Bone marrow aspirate smear — 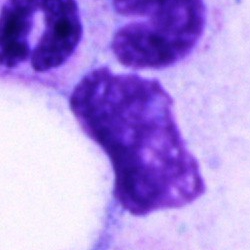
Specimen: bone marrow smear.
Cell: artefact.